250×250; bone marrow smear:
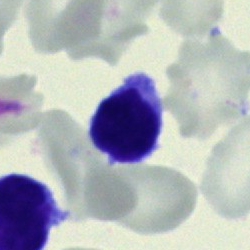

This is a lymphocyte.